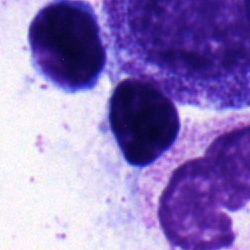
Impression — lymphocyte.